Bone marrow aspirate smear: 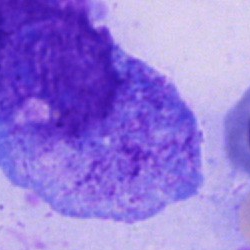 Morphology consistent with a progranulocyte.